Bone marrow smear — 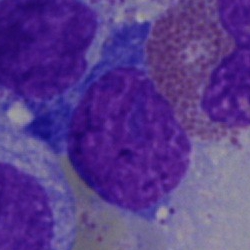

Morphological class = eosinophilic granulocyte.